Bone marrow smear.
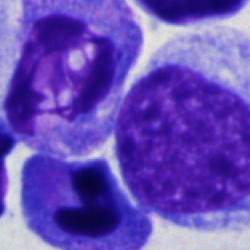

Morphological class — artifact.